Bone marrow smear; image size 250×250:
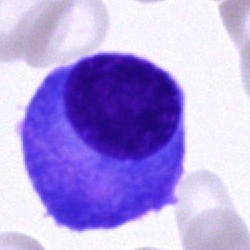
The cell type is plasmacyte.